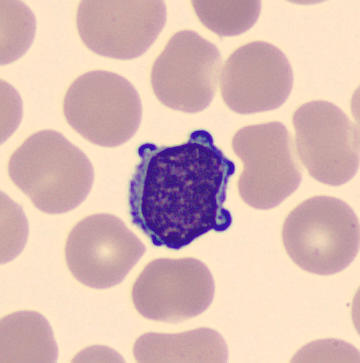
Q: Which cell type is shown here?
A: Lymphocyte. Peripheral blood film.